Brightfield microscopy, 40× oil immersion; bone marrow aspirate smear:
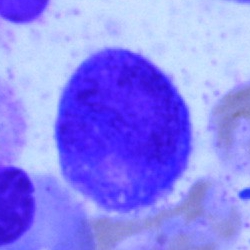Promyelocyte.